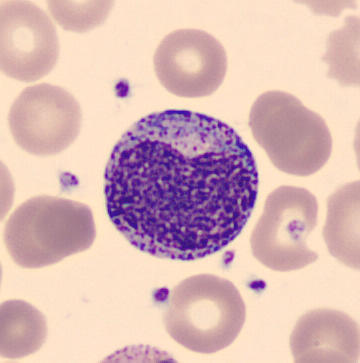 Preparation: Peripheral blood smear. 360×363 px.
Cell at the center identified as a promyelocyte.